Bone marrow smear — 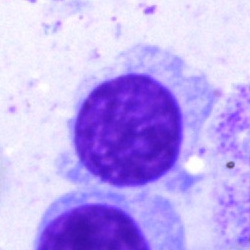Cell = lymphocyte.